Bone marrow aspirate smear: 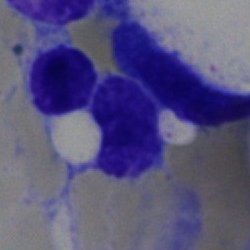 Cell at the center identified as an artifact.